Bone marrow aspirate smear: 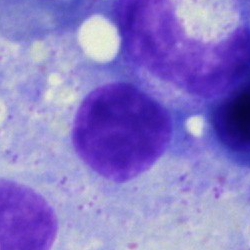
Morphology consistent with a lymphocyte.